Peripheral blood film: 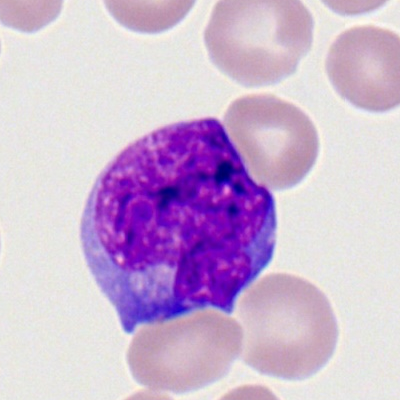 This is a myeloid blast.